Bone marrow aspirate smear; 250 by 250 pixels.
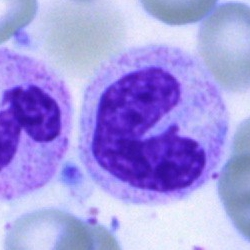

Impression — segmented neutrophil.